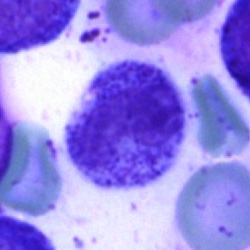

The cell is segmented neutrophil.